Bone marrow aspirate smear. Brightfield microscopy, 40× oil immersion. Cell of interest centered in the field:
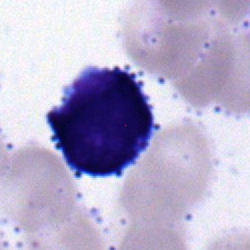
Morphological class: lymphocyte.